Peripheral blood smear · image size 400×400 — 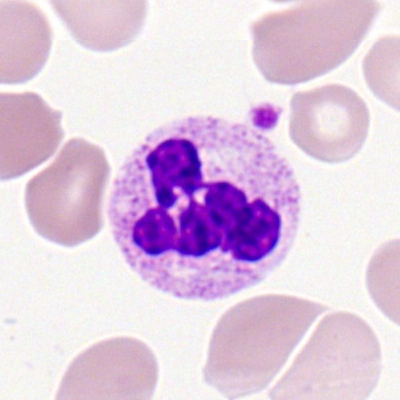
{"cell_type": "segmented neutrophil", "lineage": "myeloid"}